Cell of interest centered in the field; 250×250 px; bone marrow smear: 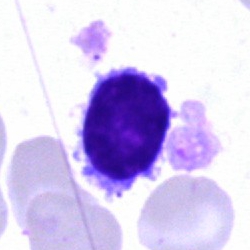Impression — lymphocyte.